Brightfield, 40× oil-immersion objective; cropped around one cell; bone marrow smear
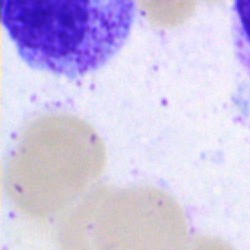

Classification = artifact.